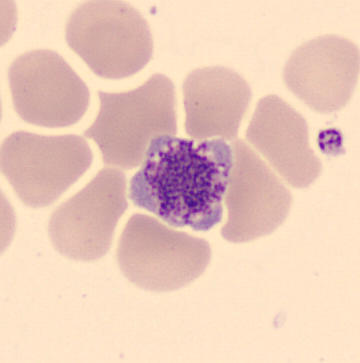 Morphology — platelet.